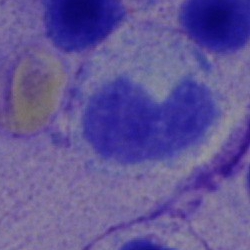
Morphology — band neutrophil.